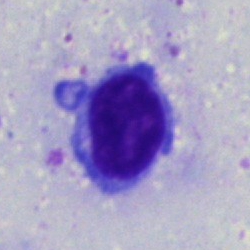Q: What cell is this?
A: A lymphocyte.